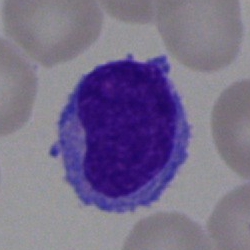

Cell type = lymphocyte.